Bone marrow aspirate smear.
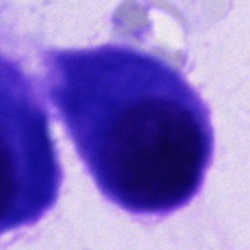 Other cell.